Bone marrow aspirate smear.
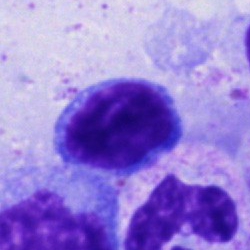

Morphological class — lymphocyte.